Peripheral blood film.
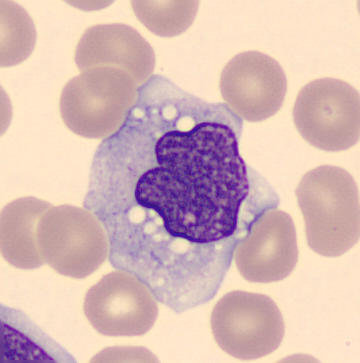Morphology — monocyte.